Bone marrow smear — 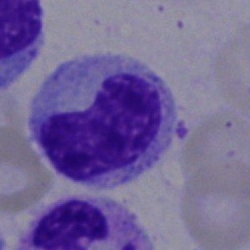

Showing a neutrophil (band).